Bone marrow smear. 40× objective, oil immersion. 250 by 250 pixels — 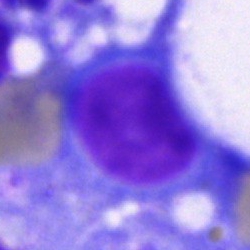 Classification — blast cell.